Bone marrow aspirate smear. Field centered on one cell — 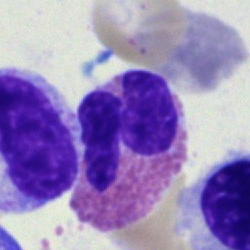
Q: What is the morphological classification of this cell?
A: Eosinophil.